Bone marrow smear
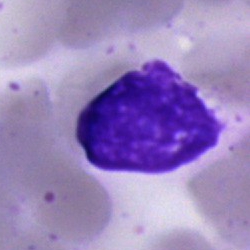The cell is artefact.